Bone marrow aspirate smear; brightfield microscopy, 40× oil immersion: 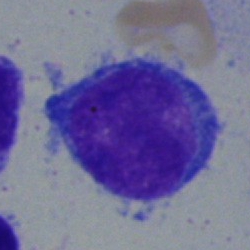Morphology → blast.